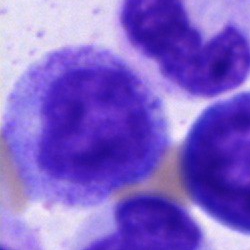
The classification is progranulocyte.